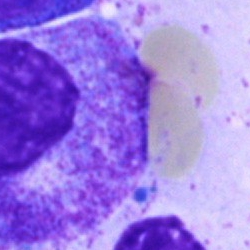
Specimen: bone marrow aspirate smear.
Cell type: promyelocyte.
Lineage: myeloid.